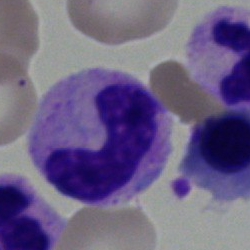This is a neutrophil (band).